Bone marrow aspirate smear:
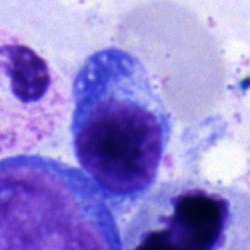Cell type = plasmacyte.